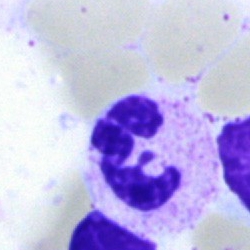Q: What cell is this?
A: This is a segmented neutrophil.